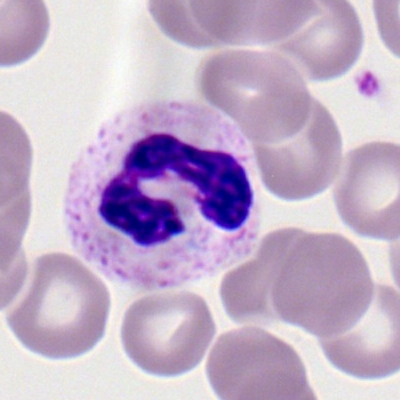 Cell at the center identified as a segmented neutrophil.